Cell of interest centered in the field · image size 250×250 · bone marrow aspirate smear:
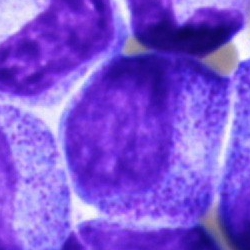Showing a progranulocyte.